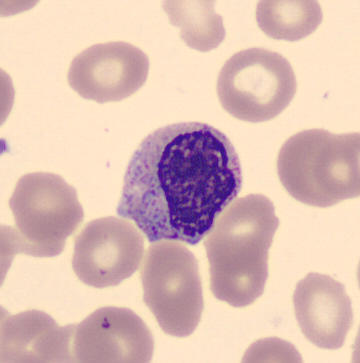Cell at the center identified as a metamyelocyte.